Bone marrow aspirate smear
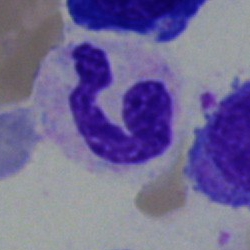Morphological class — segmented neutrophil.